40× objective, oil immersion; May-Grünwald-Giemsa/Pappenheim stain; bone marrow smear:
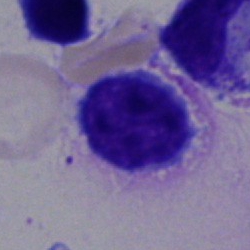
{"cell_type": "lymphocyte"}